Bone marrow smear; 250×250 px; Pappenheim-stained — 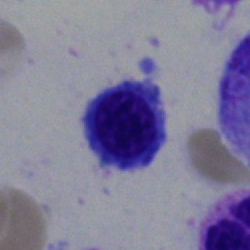
Q: What type of cell is this?
A: Lymphocyte.